Bone marrow aspirate smear:
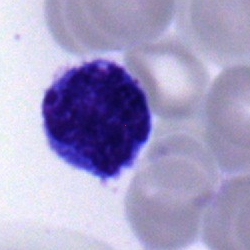 Q: What is shown here?
A: It is a lymphocyte.